Cell of interest centered in the field. Bone marrow aspirate smear: 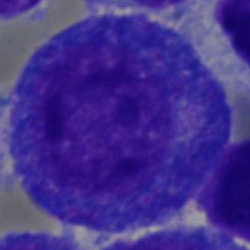

Specimen: bone marrow smear.
Cell type: progranulocyte.